Peripheral blood film · 100× objective, oil immersion:
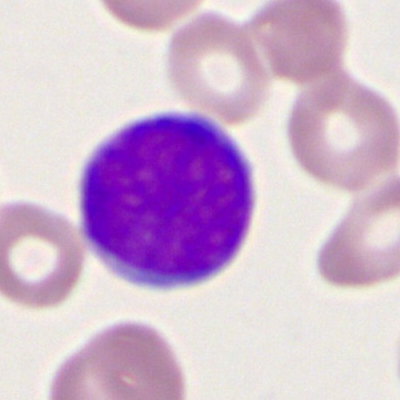
Impression → myeloid blast.